May-Grünwald-Giemsa stain · bone marrow aspirate smear:
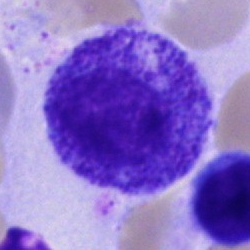 {"cell_type": "progranulocyte"}